Bone marrow aspirate smear: 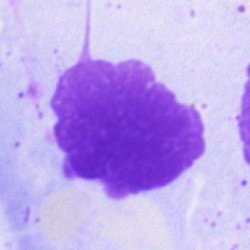Specimen: bone marrow smear.
Cell: artifact.